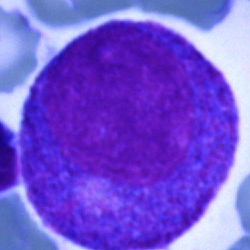
Morphology consistent with a progranulocyte.